250×250 px · bone marrow aspirate smear: 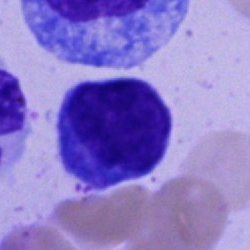 A lymphocyte.